Bone marrow aspirate smear
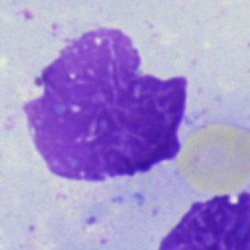 Q: What is shown here?
A: Artifact.